250 by 250 pixels. Bone marrow aspirate smear.
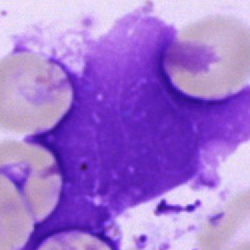Cell at the center identified as an artifact.